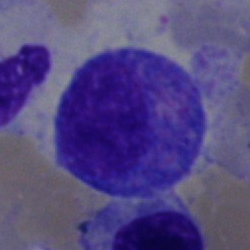

Bone marrow smear showing a progranulocyte.